Image size 250×250; bone marrow smear:
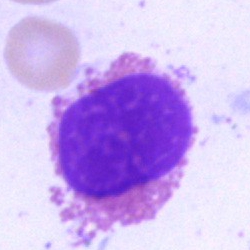

Cell type = artifact.